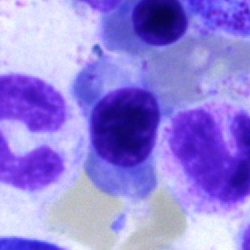

Q: Which cell type is shown here?
A: A nucleated red blood cell.